Bone marrow aspirate smear.
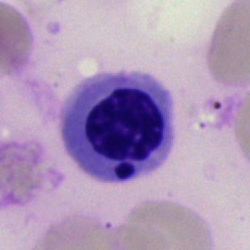

Specimen: bone marrow aspirate smear.
Cell type: normoblast.
Lineage: erythroid.